MGG-stained; bone marrow smear — 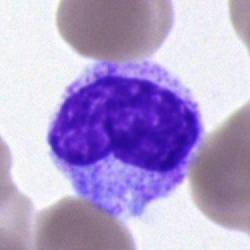
Specimen: bone marrow smear.
Morphological class: metamyelocyte.
Lineage: myeloid.